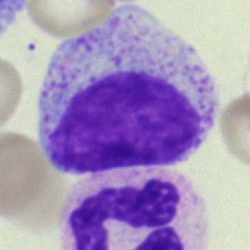

{"cell_type": "myelocyte"}